Peripheral blood smear — 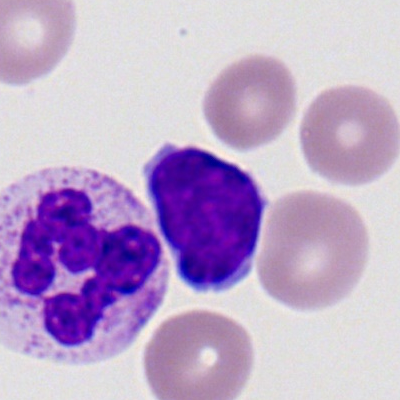
Q: What cell is this?
A: This is a lymphocyte.